Single-cell crop. Bone marrow aspirate smear — 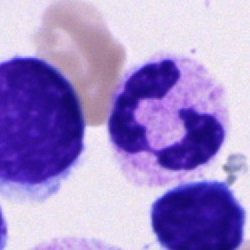 Morphology → polymorphonuclear neutrophil.